Peripheral blood smear; 400 by 400 pixels
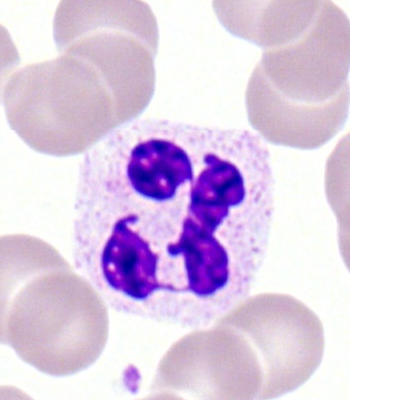

Showing a segmented neutrophil.